Bone marrow smear. 250×250:
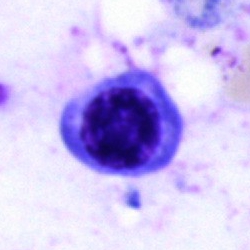
Q: Identify the cell.
A: Normoblast.